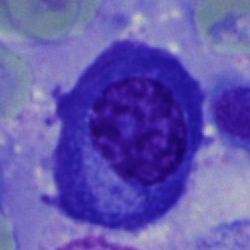
Cell type = plasma cell.